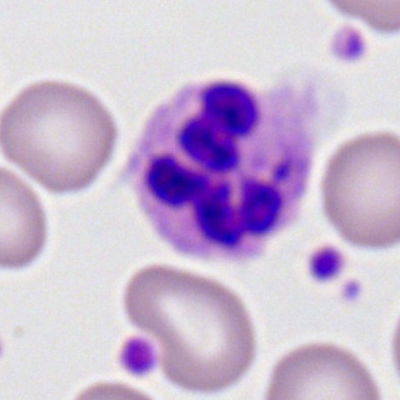Q: Identify the cell.
A: A segmented neutrophil.